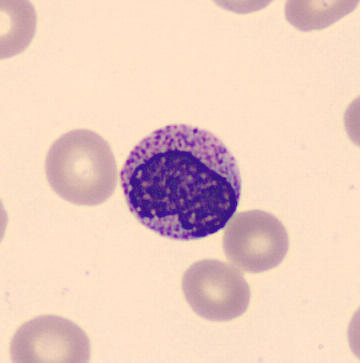Cell = metamyelocyte.